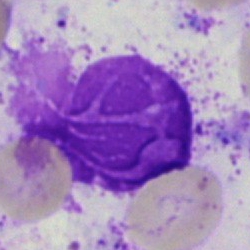 {"cell_type": "artefact"}